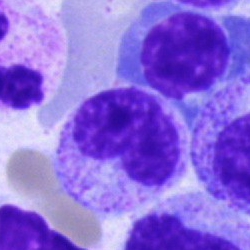The cell is metamyelocyte.